Bone marrow aspirate smear. Single-cell crop. MGG-stained
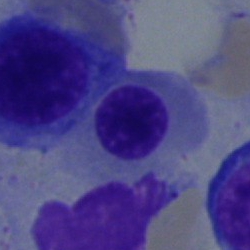 Q: Identify the cell.
A: Nucleated red blood cell.